Bone marrow aspirate smear.
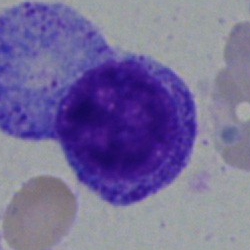
Specimen: bone marrow aspirate smear.
Cell: myelocyte.
Lineage: myeloid.